Bone marrow aspirate smear. 40× objective, oil immersion — 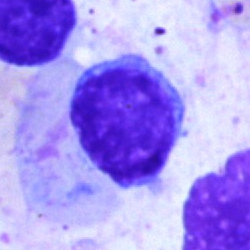

The cell shown is a lymphocyte.